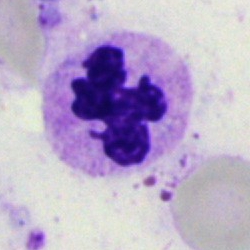Bone marrow aspirate smear, cell at the center — segmented neutrophil.